Bone marrow smear · field centered on one cell · image size 250×250: 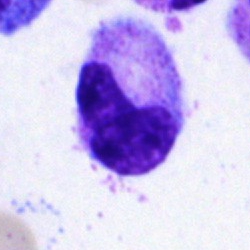Cell: metamyelocyte.